Bone marrow aspirate smear. 250 by 250 pixels — 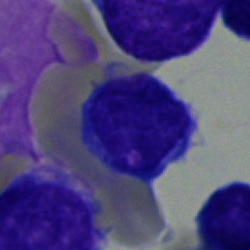
Impression → lymphocyte.